Bone marrow aspirate smear
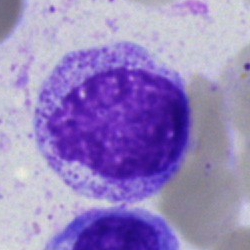 Q: What is the morphological classification of this cell?
A: A myelocyte.